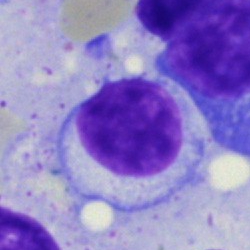Impression — lymphocyte.